Brightfield microscopy, 40× oil immersion · bone marrow aspirate smear · May-Grünwald-Giemsa stain — 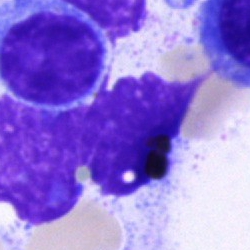 Lymphocyte.